Bone marrow aspirate smear:
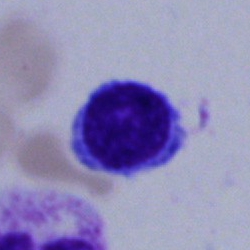 This is a lymphocyte.